Bone marrow aspirate smear · 250 by 250 pixels: 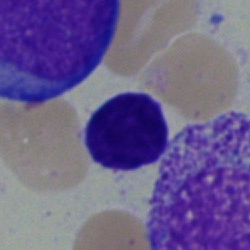

The cell shown is a lymphocyte.